Cropped around one cell · bone marrow aspirate smear.
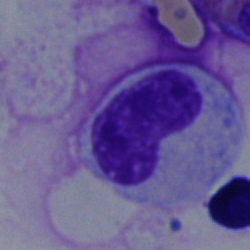Cell at the center identified as a band-form neutrophil.